Bone marrow aspirate smear: 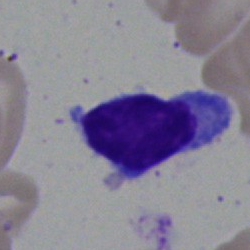 Cell type: lymphocyte.